Bone marrow smear:
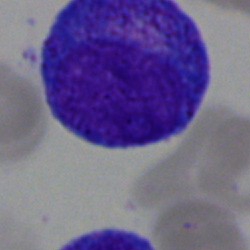

The classification is promyelocyte.